Bone marrow smear — 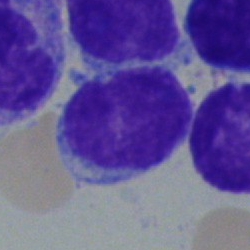
Impression → lymphocyte.